Bone marrow smear; May-Grünwald-Giemsa stain; brightfield microscopy, 40× oil immersion: 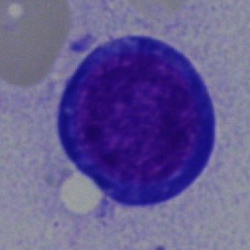Q: What is shown here?
A: This is a proerythroblast.